Image size 250×250. Bone marrow smear. Brightfield microscopy, 40× oil immersion.
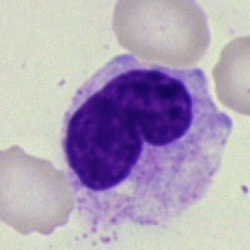

Cell at the center identified as a band neutrophil.